Bone marrow smear:
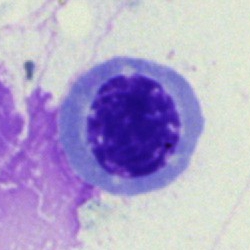 Cell — normoblast.